Bone marrow aspirate smear: 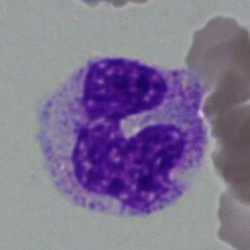
Q: What is shown here?
A: Segmented neutrophil.